Bone marrow aspirate smear: 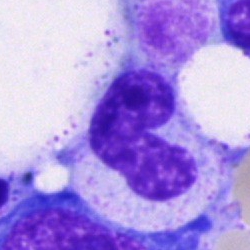 A stab cell.